Bone marrow aspirate smear: 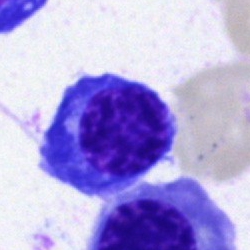
Q: What type of cell is this?
A: Erythroblast.